Bone marrow smear — 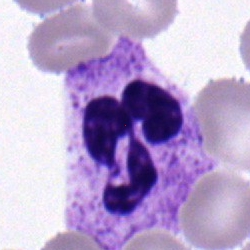

Classification: polymorphonuclear neutrophil.